May-Grünwald-Giemsa stain · bone marrow smear · cropped around one cell
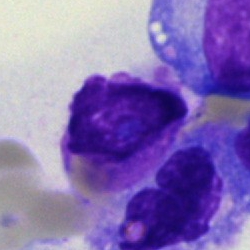Specimen: bone marrow aspirate smear.
Classification: artefact.